Pappenheim-stained · bone marrow smear · 40× oil immersion: 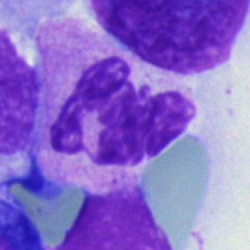The cell type is neutrophil (segmented).